Peripheral blood film · Romanowsky-stained · M8 digital microscope (Precipoint), 100× oil immersion.
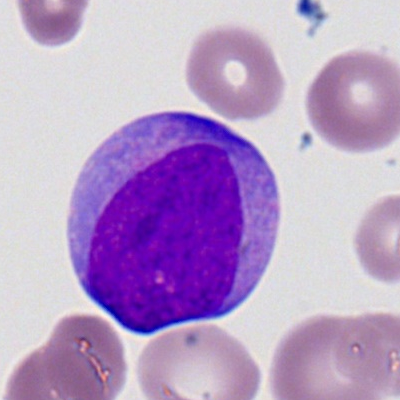
Morphology — myeloblast.